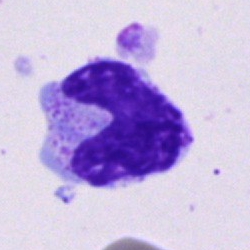

Morphology consistent with a segmented neutrophil.